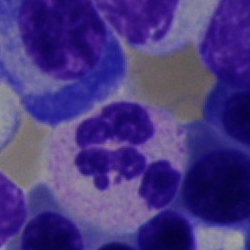 Morphological class = polymorphonuclear neutrophil.